Bone marrow smear · image size 250×250
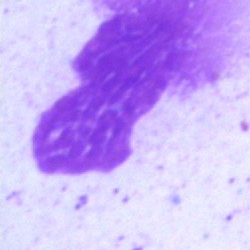
This is an artifact.